MGG-stained. Bone marrow smear — 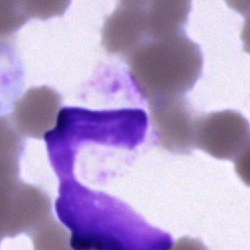
This is an artefact.